Cropped around one cell; bone marrow smear
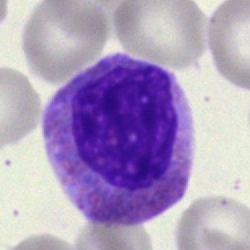

Showing an eosinophilic granulocyte.